Bone marrow smear
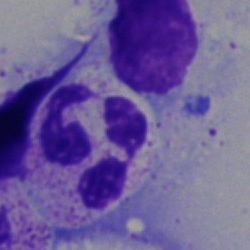
This is a polymorphonuclear neutrophil.